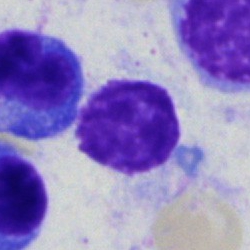

{"cell_type": "artifact"}